250×250 px; bone marrow aspirate smear
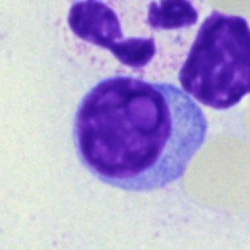Cell type: lymphocyte.